Brightfield microscopy, 40× oil immersion. MGG-stained. Bone marrow aspirate smear:
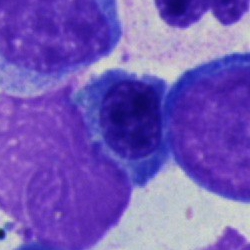

Morphology consistent with an erythroblast.